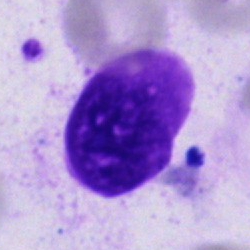 Q: What is shown here?
A: It is an artifact.